Bone marrow smear — 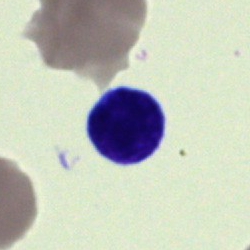Unidentifiable cell.